May-Grünwald-Giemsa/Pappenheim stain. Bone marrow aspirate smear. Field centered on one cell.
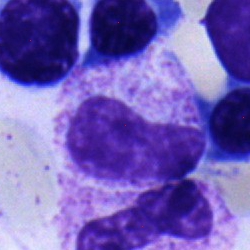Cell: metamyelocyte.